Brightfield microscopy, 40× oil immersion · bone marrow aspirate smear
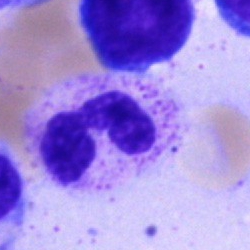Specimen: bone marrow smear.
Cell type: neutrophil (segmented).